Bone marrow smear; 40× objective, oil immersion; cell of interest centered in the field: 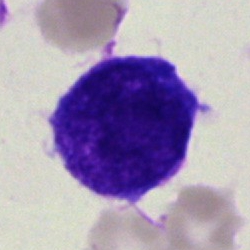
Classification — blast cell.